Peripheral blood smear. 360×363 px: 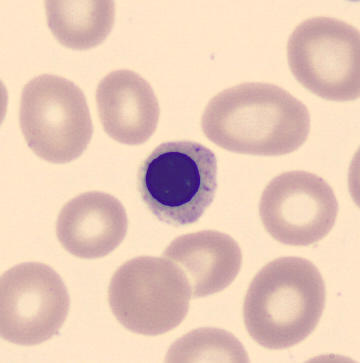Nucleated red cell.